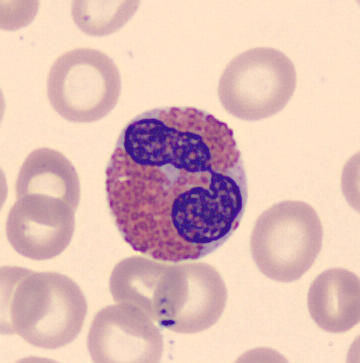Acquisition: MGG stain · peripheral blood smear. Morphology consistent with an eosinophilic granulocyte.